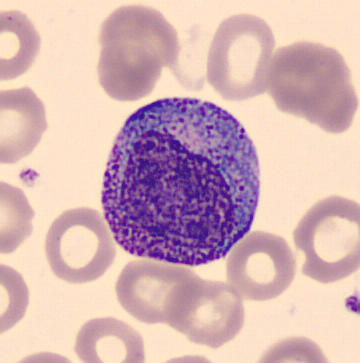The morphological class is promyelocyte.
Image: Peripheral blood smear.